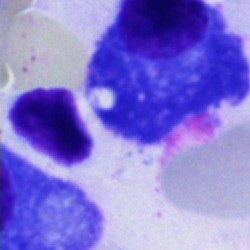The cell type is plasmacyte.